250×250 px · bone marrow smear · May-Grünwald-Giemsa/Pappenheim stain: 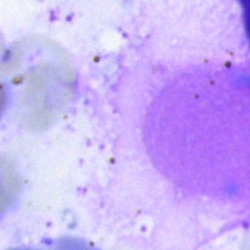Cell type = artifact.